May-Grünwald-Giemsa stain; bone marrow aspirate smear:
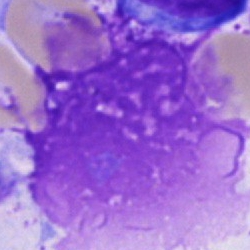
Morphological class = artifact.